Cell of interest centered in the field · MGG-stained · bone marrow smear — 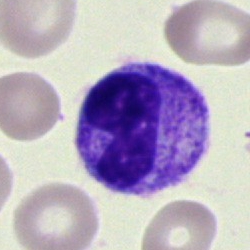

Morphology → neutrophil (band).